Bone marrow smear:
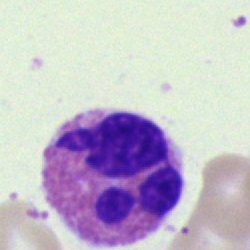 The cell shown is a basophil.